Peripheral blood smear: 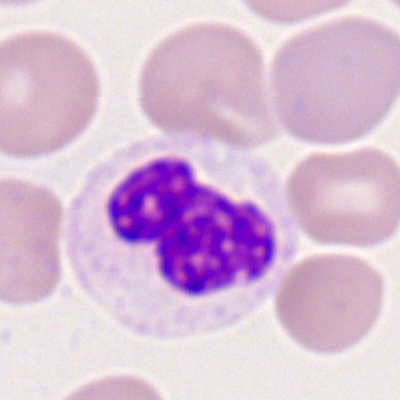Polymorphonuclear neutrophil.